Bone marrow aspirate smear
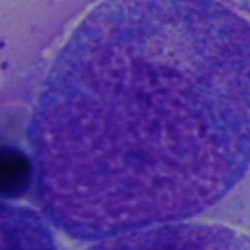 Morphology consistent with a promyelocyte.